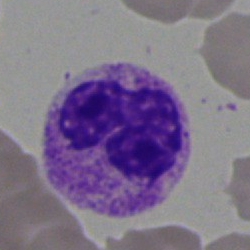
Q: What is the morphological classification of this cell?
A: A segmented neutrophil.